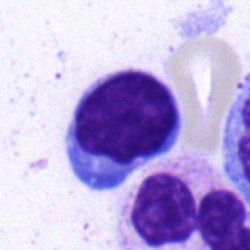 A lymphocyte.